Bone marrow smear. 250×250.
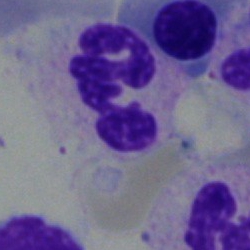
Q: What is the morphological classification of this cell?
A: Neutrophil (segmented).